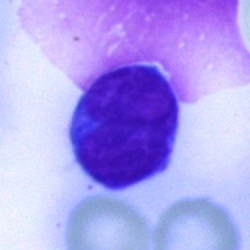{"cell_type": "lymphocyte"}